Romanowsky-type stain. Peripheral blood film:
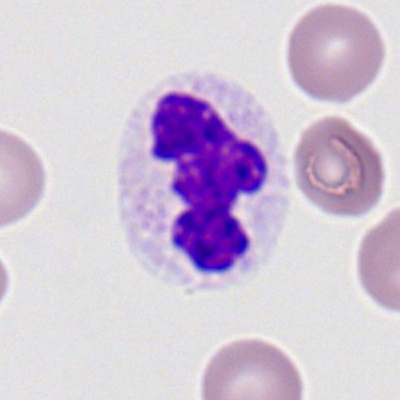
Q: What is shown here?
A: It is a neutrophil (segmented).